Bone marrow aspirate smear — 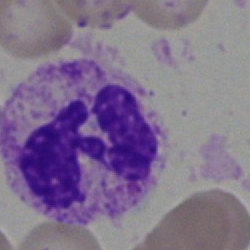

Neutrophil (segmented).